Bone marrow aspirate smear.
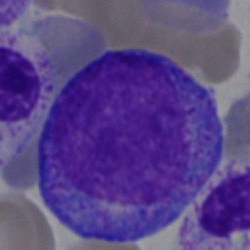

Classification — promyelocyte.